Bone marrow smear.
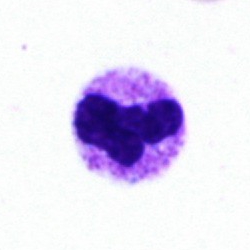

Segmented neutrophil.